Cropped around one cell; image size 250×250; bone marrow smear.
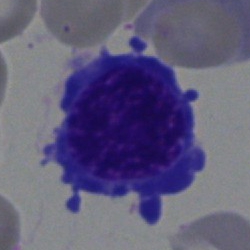

Q: Which cell type is shown here?
A: Normoblast.